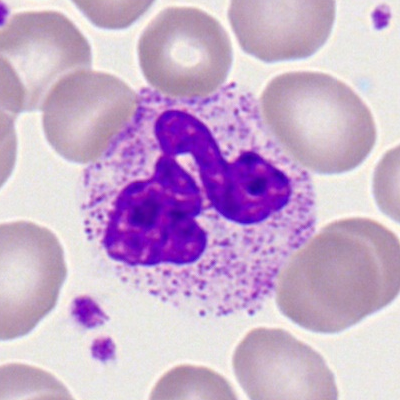
Specimen: peripheral blood smear.
Morphological class: segmented neutrophil.
Lineage: myeloid.